May-Grünwald-Giemsa stain; bone marrow smear; cropped around one cell — 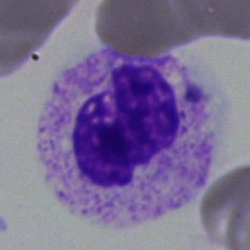 This is a segmented neutrophil.